Bone marrow smear.
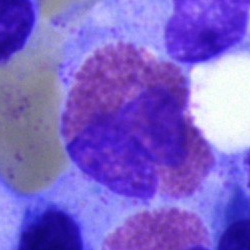Eosinophil.